Bone marrow smear: 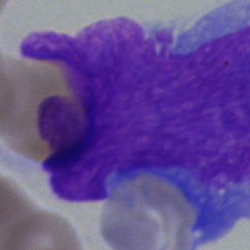Blast.